250 by 250 pixels · field centered on one cell · bone marrow smear
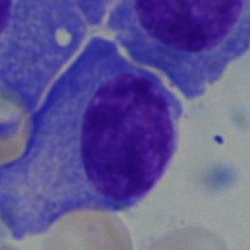 Cell — plasmacyte.